Bone marrow aspirate smear
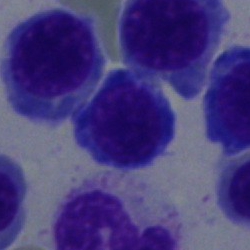Morphological class: normoblast.